Bone marrow aspirate smear — 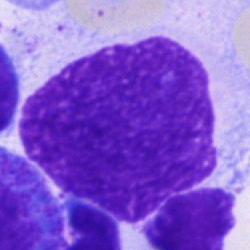Morphological class: artifact.